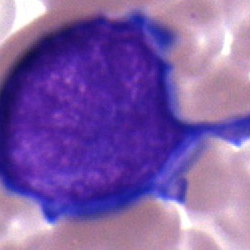 A proerythroblast.